Bone marrow smear; image size 250×250; brightfield, 40× oil-immersion objective: 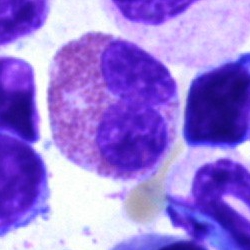 Impression → eosinophilic granulocyte.